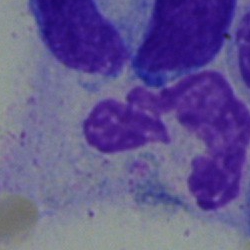
The cell type is band-form neutrophil.